Bone marrow smear — 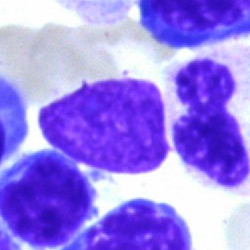

This is an artifact.